Bone marrow smear · cell of interest centered in the field — 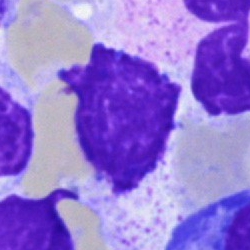 Cell at the center identified as an artifact.